Cell of interest centered in the field. Bone marrow smear. May-Grünwald-Giemsa stain
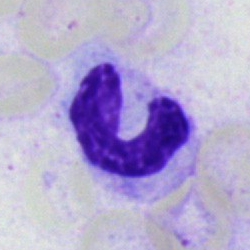

Neutrophil (band).